Bone marrow aspirate smear
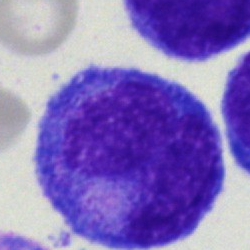 Specimen: bone marrow smear.
Cell: promyelocyte.
Lineage: myeloid.